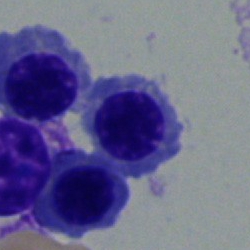 Impression — nucleated red cell.